Bone marrow aspirate smear: 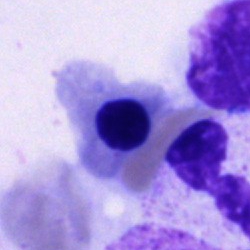 Q: What cell is this?
A: It is an erythroblast.